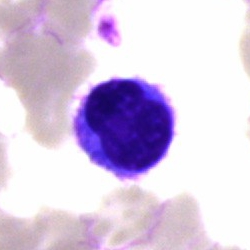 The morphological class is lymphocyte.